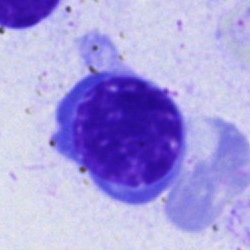The cell shown is a normoblast.